Bone marrow aspirate smear: 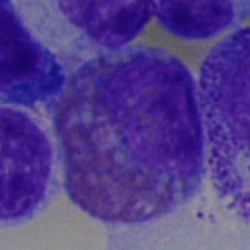
Morphology — eosinophil.